Bone marrow smear; cell of interest centered in the field: 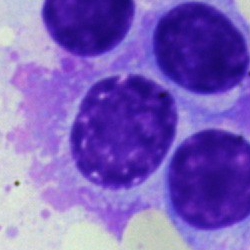

Showing a plasmacyte.